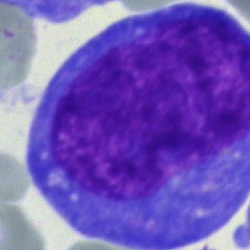A blast on a bone marrow smear.